Bone marrow aspirate smear — 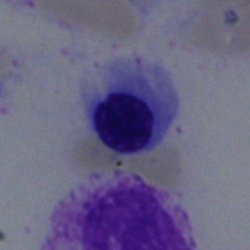
Morphology consistent with a nucleated red cell.